250×250 · bone marrow smear.
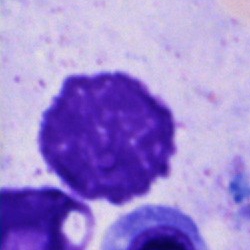Q: What is shown here?
A: Artifact.